Bone marrow aspirate smear
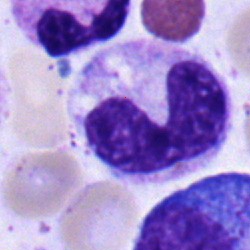
Cell = stab cell.